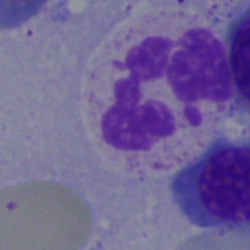Cell at the center identified as a neutrophil (segmented).